Bone marrow smear:
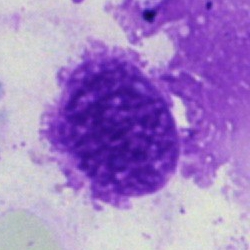 {"cell_type": "artefact"}